Bone marrow smear · cropped around one cell: 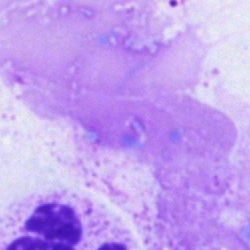

Morphology consistent with an artifact.